Bone marrow smear · Pappenheim-stained — 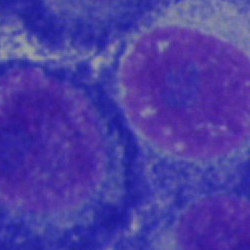

{"cell_type": "plasmacyte"}